Bone marrow aspirate smear · 40× objective, oil immersion
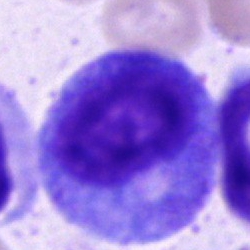 Cell at the center identified as a progranulocyte.